Pappenheim-stained; bone marrow smear; 40× objective, oil immersion:
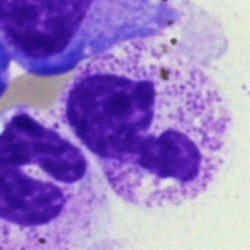
Q: What cell is this?
A: Polymorphonuclear neutrophil.